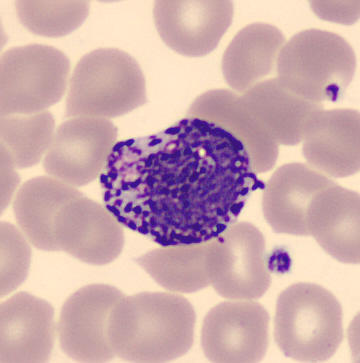
The morphological class is basophil.